Bone marrow smear · 250×250 px
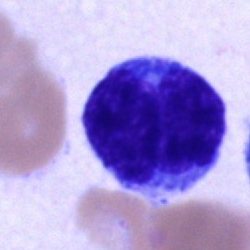

Classification — blast.